May-Grünwald-Giemsa/Pappenheim stain · 250×250 · bone marrow aspirate smear — 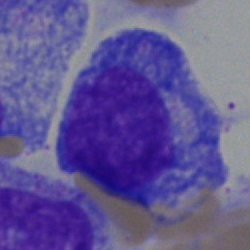

The morphological class is promyelocyte.